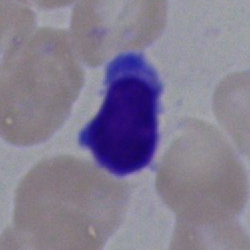 Plasmacyte.